Bone marrow smear
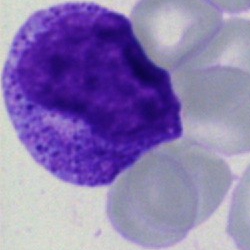 Q: What is the morphological classification of this cell?
A: It is a myelocyte.